250×250 px · field centered on one cell · bone marrow smear.
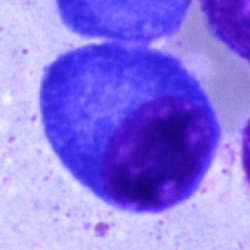

The cell shown is a plasmacyte.